Bone marrow smear. Pappenheim-stained — 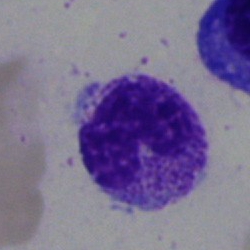

Morphology consistent with a metamyelocyte.